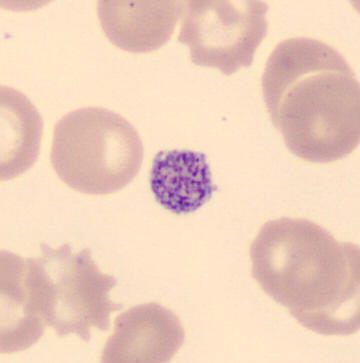 Impression → platelet. Image: Peripheral blood film.